Bone marrow smear: 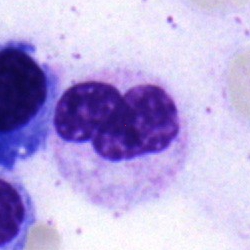

Morphology → band neutrophil.